Image size 250×250; bone marrow smear
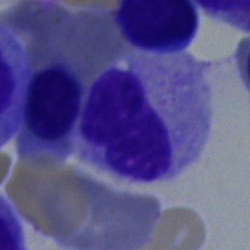
Morphology — band-form neutrophil.